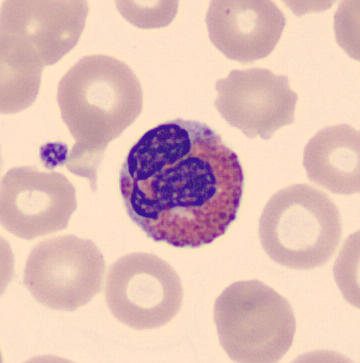

Q: Identify the cell.
A: It is an eosinophil.
Peripheral blood smear.